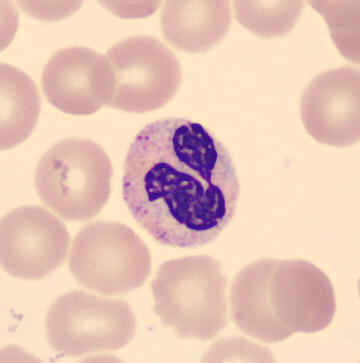Peripheral blood smear showing a neutrophil (segmented).